Bone marrow smear; 40× oil immersion — 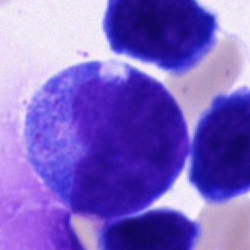 The morphological class is progranulocyte.